Bone marrow smear:
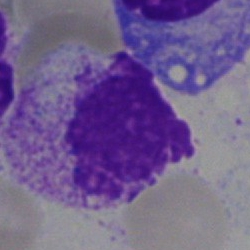Q: What is shown here?
A: Artifact.